Bone marrow smear.
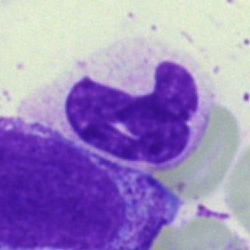

Cell type = segmented neutrophil.